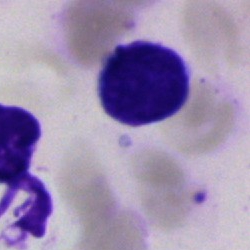 Q: What is the morphological classification of this cell?
A: This is a lymphocyte.